Bone marrow smear; May-Grünwald-Giemsa stain.
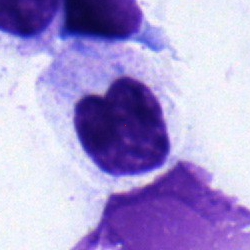

Specimen: bone marrow smear.
Classification: metamyelocyte.
Lineage: myeloid.